40× objective, oil immersion · field centered on one cell · bone marrow aspirate smear.
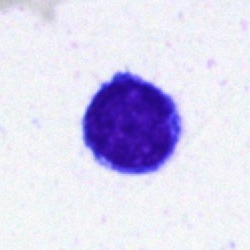 The cell shown is a lymphocyte.